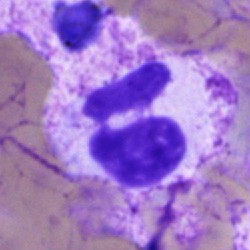

Specimen: bone marrow aspirate smear.
Morphological class: polymorphonuclear neutrophil.